Bone marrow aspirate smear · May-Grünwald-Giemsa/Pappenheim stain · single-cell crop.
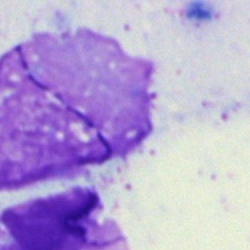 Classification = artifact.